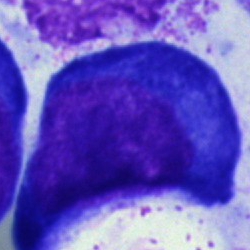

Morphology consistent with a pronormoblast.